Bone marrow smear · 250 by 250 pixels · cell of interest centered in the field:
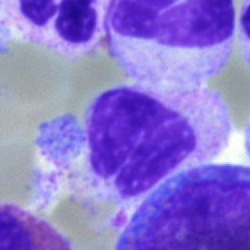
Q: What is the morphological classification of this cell?
A: Neutrophil (band).